Bone marrow smear
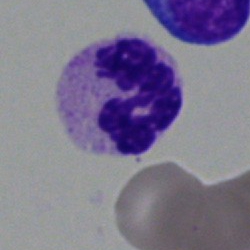

A neutrophil (segmented).